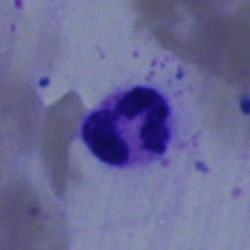 Showing a polymorphonuclear neutrophil.